Bone marrow smear — 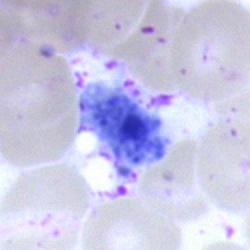 Q: What is shown here?
A: Artifact.